Bone marrow aspirate smear; single-cell crop
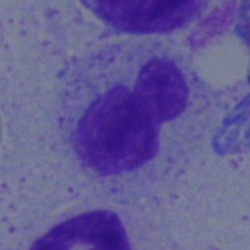

Cell: band neutrophil.